Brightfield microscopy, 40× oil immersion · bone marrow smear: 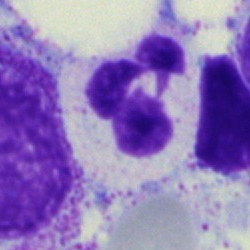{"cell_type": "polymorphonuclear neutrophil"}